MGG-stained · cropped around one cell · bone marrow aspirate smear:
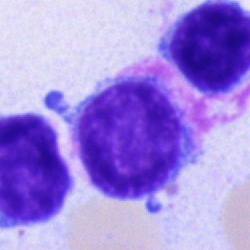

Q: What is shown here?
A: Lymphocyte.